250×250 px; bone marrow smear; single-cell crop:
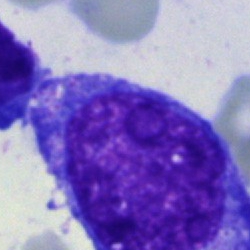

This is a blast.